Bone marrow smear — 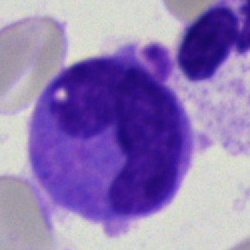
Q: Identify the cell.
A: This is a monocyte.